Bone marrow aspirate smear:
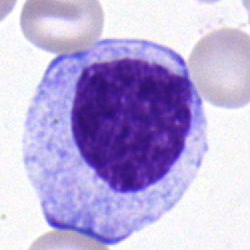 Morphology consistent with a myelocyte.